Bone marrow aspirate smear: 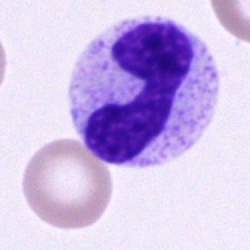Showing a stab cell.